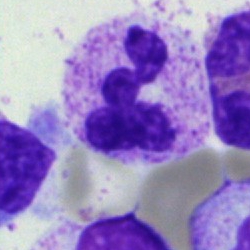

Q: Identify the cell.
A: It is a segmented neutrophil.